Bone marrow smear. 250×250 px: 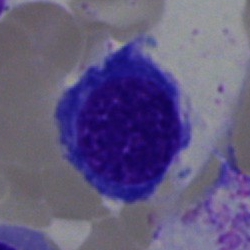Nucleated red blood cell.